Bone marrow smear. Cropped around one cell.
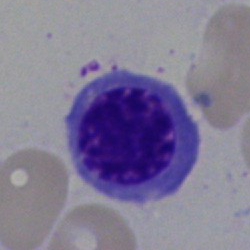
Specimen: bone marrow aspirate smear.
Cell: erythroblast.
Lineage: erythroid.